Bone marrow aspirate smear · field centered on one cell.
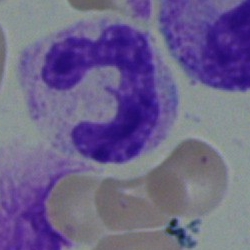
Impression — neutrophil (band).